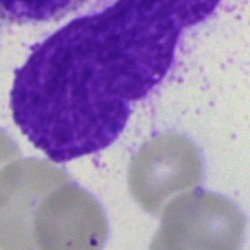
Q: What is shown here?
A: An artefact.